Bone marrow aspirate smear
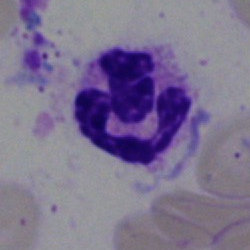Polymorphonuclear neutrophil.